40× oil immersion · bone marrow aspirate smear
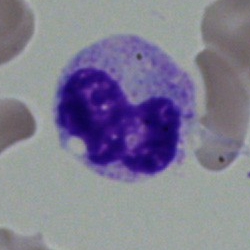

Cell at the center identified as a neutrophil (segmented).